Bone marrow smear; 250×250 px — 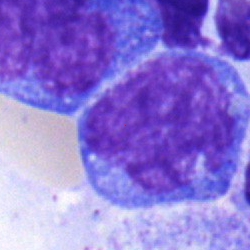
Blast.